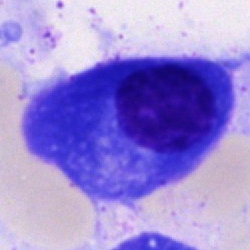 Q: What cell is this?
A: A plasmacyte.